M8 digital microscope (Precipoint), 100× oil immersion. Peripheral blood film: 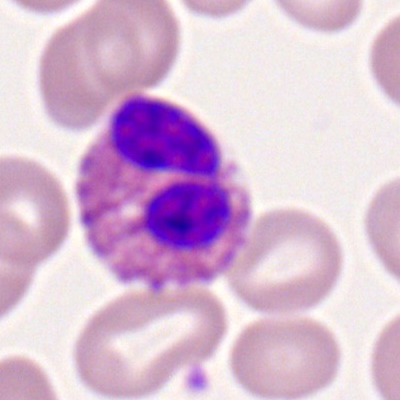Specimen: peripheral blood film.
Cell type: eosinophil.
Lineage: myeloid.